Bone marrow smear; 40× objective, oil immersion; Pappenheim-stained:
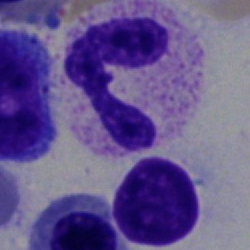
Morphological class = neutrophil (segmented).